Bone marrow aspirate smear.
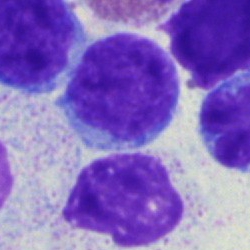
Morphology → blast.